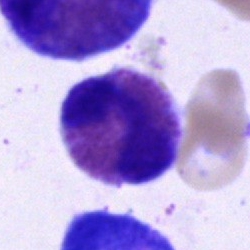 This is an eosinophil.